May-Grünwald-Giemsa/Pappenheim stain; bone marrow aspirate smear: 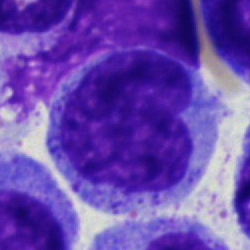 Promyelocyte.